Bone marrow smear: 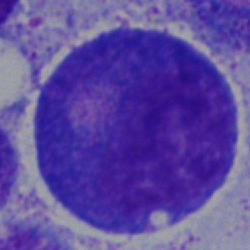
The morphological class is progranulocyte.